Peripheral blood smear. 400 by 400 pixels.
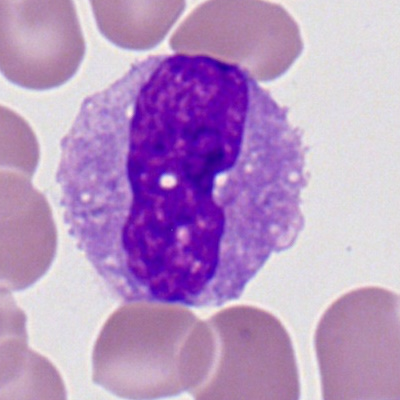
Cell type = monocyte.